May-Grünwald-Giemsa/Pappenheim stain. Cropped around one cell. Bone marrow smear: 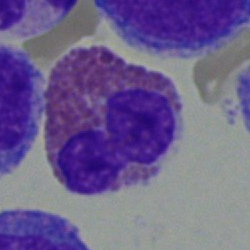
Morphological class: eosinophil.